Bone marrow smear · May-Grünwald-Giemsa stain · image size 250×250 — 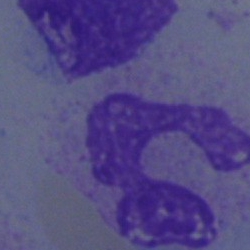

Cell at the center identified as a neutrophil (segmented).